Bone marrow smear; brightfield microscopy, 40× oil immersion; field centered on one cell.
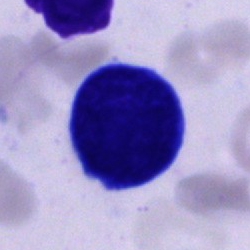Morphology consistent with an unidentifiable cell.